Bone marrow smear
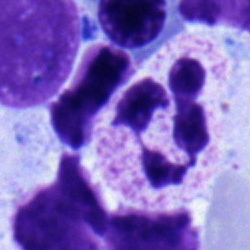

Q: What is the morphological classification of this cell?
A: This is a neutrophil (segmented).